May-Grünwald-Giemsa stain · bone marrow aspirate smear
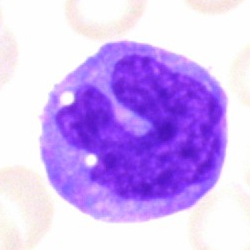 Monocyte.